Brightfield microscopy, 40× oil immersion · bone marrow aspirate smear:
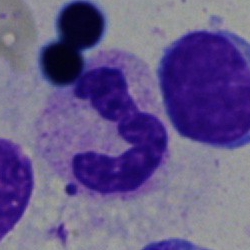 The cell shown is a segmented neutrophil.